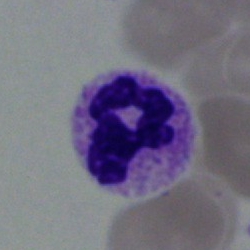

Specimen: bone marrow aspirate smear.
Morphological class: segmented neutrophil.